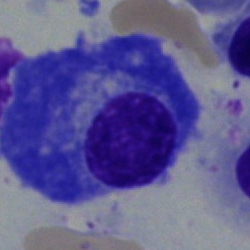 Q: What is shown here?
A: A plasmacyte.